Peripheral blood smear:
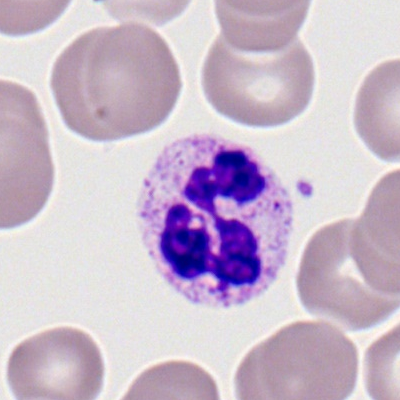

Specimen: peripheral blood smear.
Cell: neutrophil (segmented).
Lineage: myeloid.